Bone marrow smear. Image size 250×250. May-Grünwald-Giemsa/Pappenheim stain:
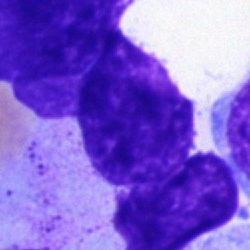 Morphology consistent with an artifact.